Brightfield, 40× oil-immersion objective · bone marrow smear.
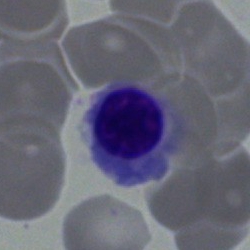
Impression → normoblast.